Romanowsky stain. Peripheral blood smear
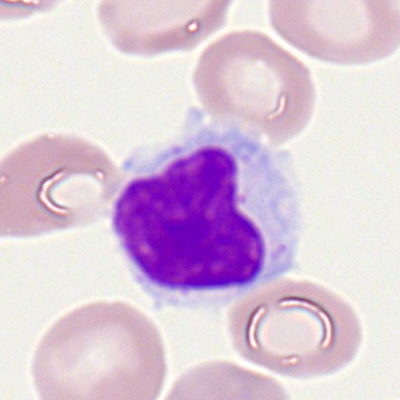 Q: What is the morphological classification of this cell?
A: Lymphocyte.